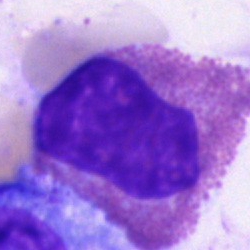 Morphology — eosinophil.